250×250; bone marrow smear
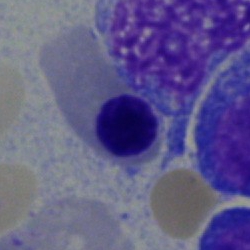 Morphology consistent with a nucleated red cell.